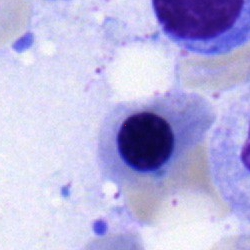
Q: What cell is this?
A: It is a nucleated red cell.